Peripheral blood film. 400×400: 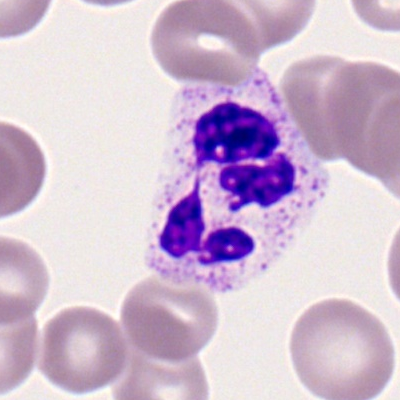

Polymorphonuclear neutrophil.